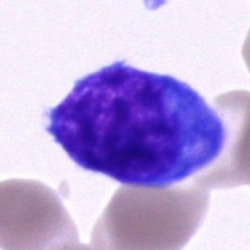 Cell at the center identified as a blast.